Bone marrow aspirate smear · brightfield, 40× oil-immersion objective · single-cell crop
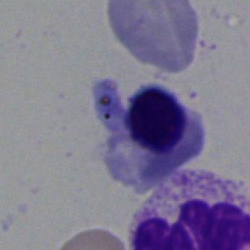
Q: What is the morphological classification of this cell?
A: This is an erythroblast.